Bone marrow smear; single-cell crop.
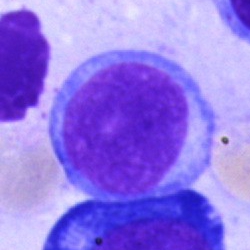
Q: Which cell type is shown here?
A: This is a blast.